Peripheral blood film
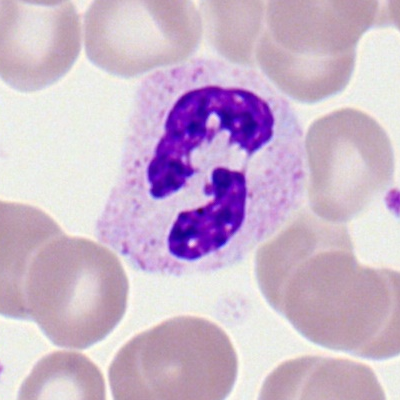 Showing a polymorphonuclear neutrophil.